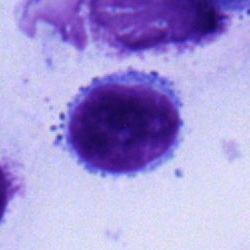The cell shown is a lymphocyte.